Bone marrow aspirate smear; 40× oil immersion.
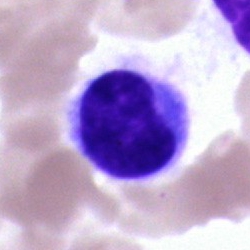
Cell = lymphocyte.